Bone marrow smear:
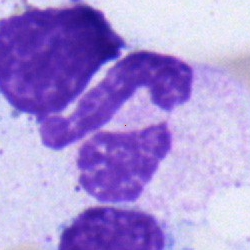 Classification — neutrophil (segmented).